Bone marrow aspirate smear; brightfield microscopy, 40× oil immersion; 250×250 px.
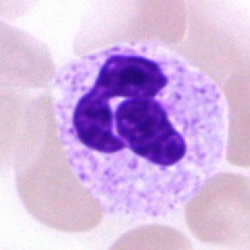
Q: What type of cell is this?
A: A segmented neutrophil.